Bone marrow aspirate smear.
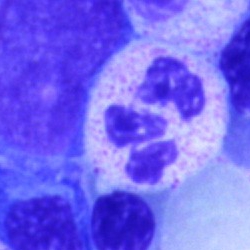Morphology → polymorphonuclear neutrophil.